Bone marrow smear — 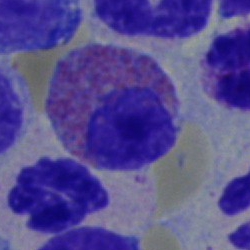 Showing an eosinophilic granulocyte.